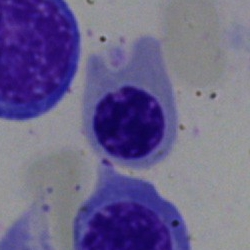 Impression → nucleated red blood cell.